Bone marrow smear:
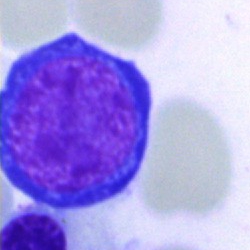
The cell shown is an erythroblast.